Bone marrow aspirate smear: 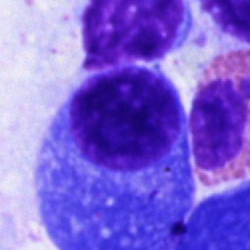Plasmacyte.